Bone marrow aspirate smear — 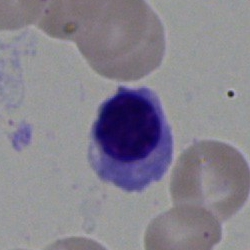
Cell at the center identified as a normoblast.